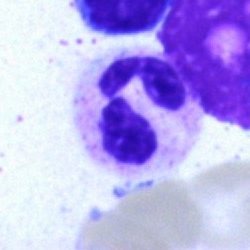 Q: What type of cell is this?
A: Polymorphonuclear neutrophil.